250×250. Bone marrow smear. Pappenheim-stained
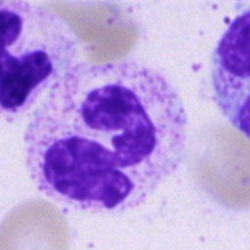 Showing a segmented neutrophil.